May-Grünwald-Giemsa stain. Bone marrow aspirate smear: 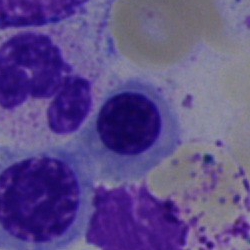
Showing an erythroblast.